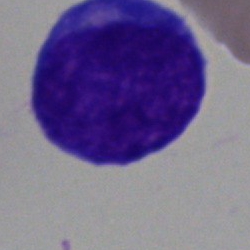
Morphology consistent with a blast.